Bone marrow smear
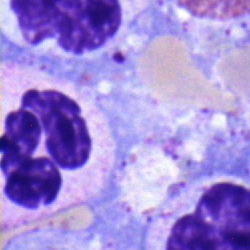 Showing a polymorphonuclear neutrophil.